Brightfield microscopy, 40× oil immersion · bone marrow smear · May-Grünwald-Giemsa stain.
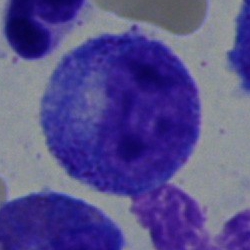
Cell at the center identified as a promyelocyte.